250×250 · bone marrow smear
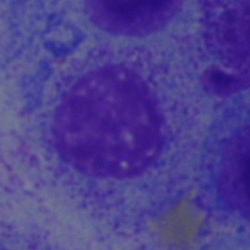

Q: What cell is this?
A: A myelocyte.